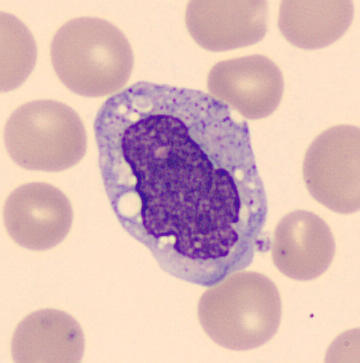
Q: Identify the cell.
A: A monocyte.
Peripheral blood film.